Bone marrow aspirate smear · field centered on one cell
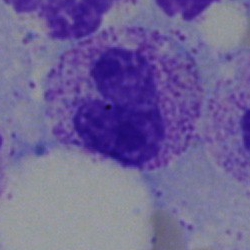
Specimen: bone marrow aspirate smear.
Cell: metamyelocyte.
Lineage: myeloid.